Peripheral blood film; Romanowsky-stained
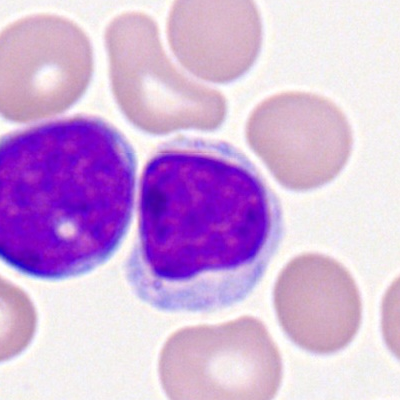
The classification is typical lymphocyte.